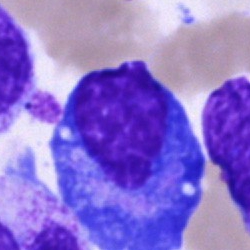Specimen: bone marrow smear.
Cell: plasmacyte.
Lineage: lymphoid.